Brightfield, 40× oil-immersion objective · bone marrow smear:
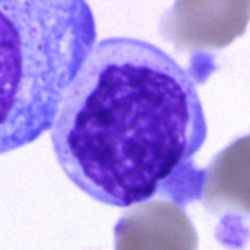An unidentifiable cell.